Bone marrow aspirate smear. 250×250 px:
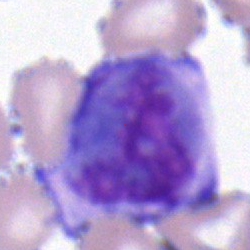
Cell at the center identified as a lymphocyte.